100× oil immersion · Romanowsky-stained · peripheral blood smear.
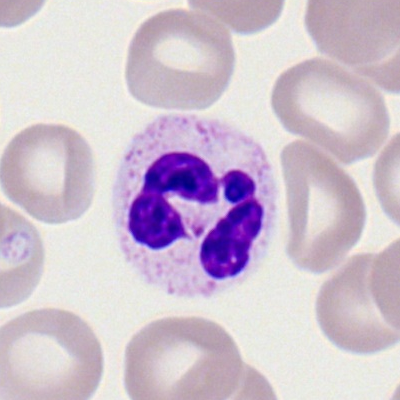
Q: What cell is this?
A: It is a neutrophil (segmented).